Bone marrow smear.
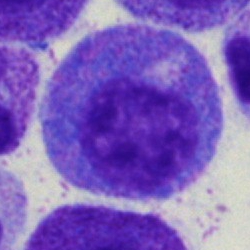Morphological class: promyelocyte.